Brightfield microscopy, 40× oil immersion; bone marrow smear.
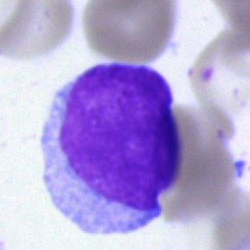

Morphology — blast cell.